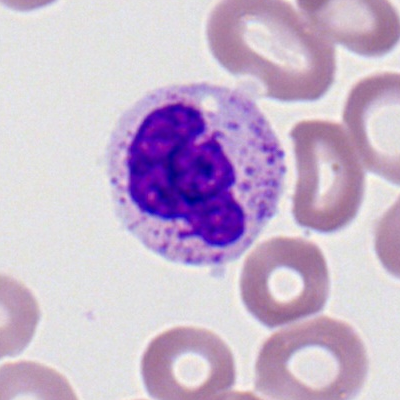Impression — segmented neutrophil.